Bone marrow aspirate smear
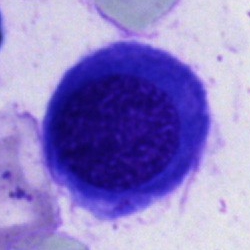{"cell_type": "erythroblast"}